Bone marrow smear; brightfield, 40× oil-immersion objective — 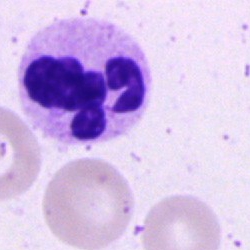Cell at the center identified as a polymorphonuclear neutrophil.